250 by 250 pixels · bone marrow smear — 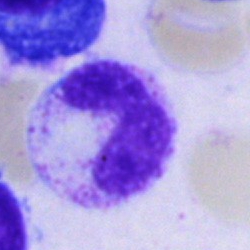 Cell type = band neutrophil.